Field centered on one cell · bone marrow aspirate smear.
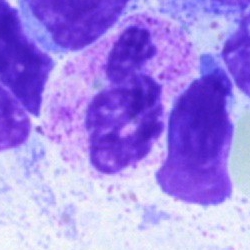
Classification: neutrophil (segmented).